Bone marrow smear. 40× oil immersion: 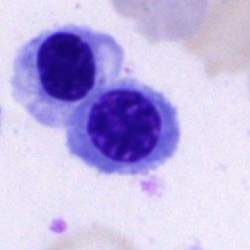

Cell: nucleated red cell.